Bone marrow smear:
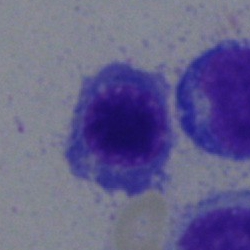

{"cell_type": "erythroblast", "lineage": "erythroid"}